MGG-stained · 250×250 · bone marrow aspirate smear.
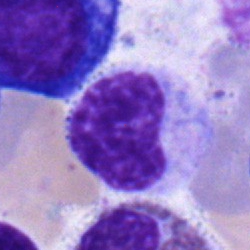
Cell at the center identified as a metamyelocyte.